Cropped around one cell · 40× oil immersion · bone marrow smear
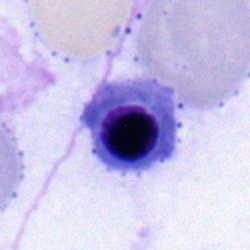Specimen: bone marrow smear.
Cell type: nucleated red blood cell.
Lineage: erythroid.